May-Grünwald-Giemsa stain. Bone marrow aspirate smear: 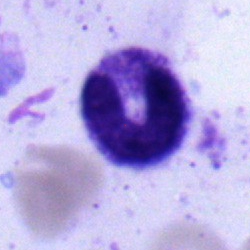 Specimen: bone marrow aspirate smear.
Classification: neutrophil (band).